400×400 · peripheral blood film · 100× objective, oil immersion — 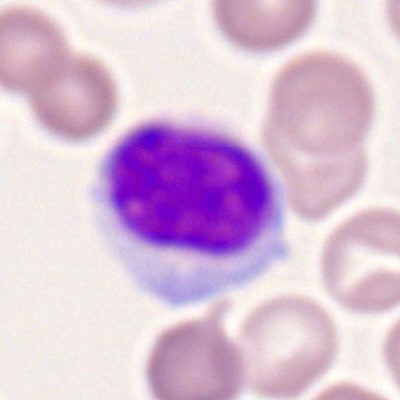

Morphological class = typical lymphocyte.